400×400; peripheral blood smear:
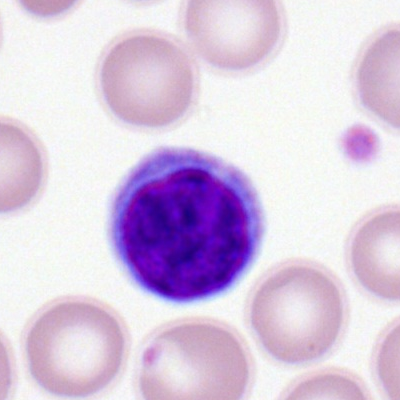Impression → typical lymphocyte.